Peripheral blood smear. MGG-stained
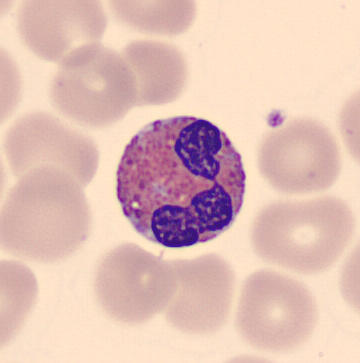 {"cell_type": "eosinophil"}